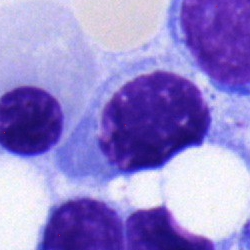
Bone marrow aspirate smear, cell at the center — erythroblast.